Bone marrow aspirate smear — 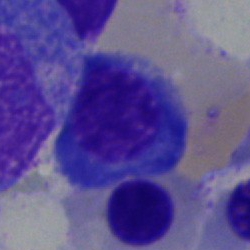
Showing a normoblast.